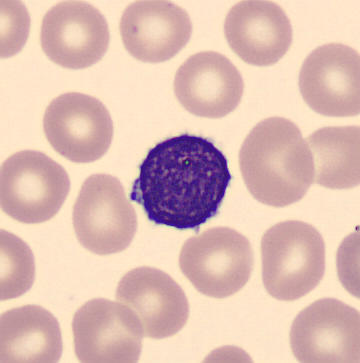
Morphological class: lymphocyte.

Image: Peripheral blood film.